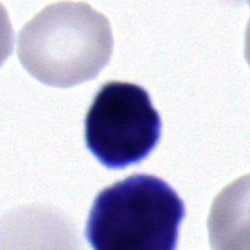 Morphological class: lymphocyte.